Bone marrow aspirate smear. Brightfield microscopy, 40× oil immersion. Image size 250×250:
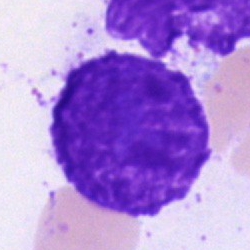
An artefact.